Bone marrow aspirate smear: 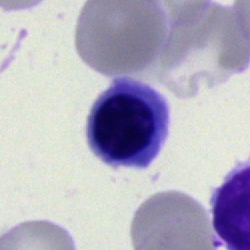 Classification — nucleated red cell.